Bone marrow aspirate smear.
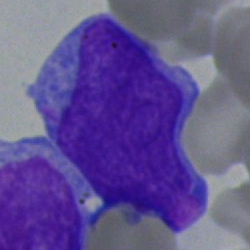
Showing a blast.